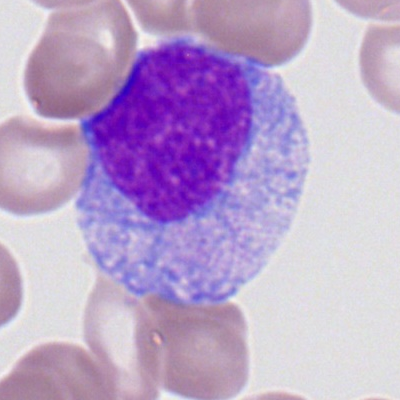A monocyte on a peripheral blood smear.